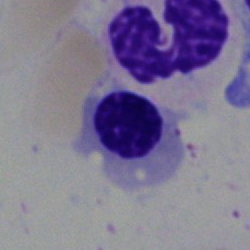

Bone marrow smear showing a nucleated red cell.